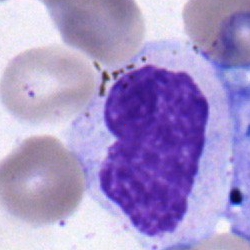Morphology → metamyelocyte.